400×400 · Romanowsky stain · peripheral blood film:
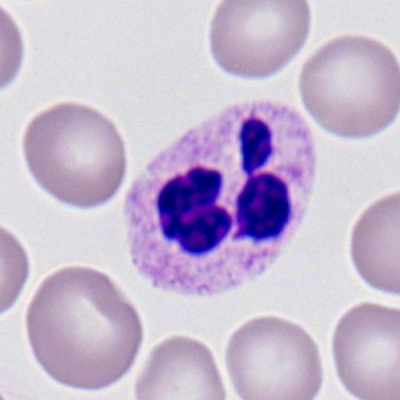Showing a neutrophil (segmented).